Bone marrow smear: 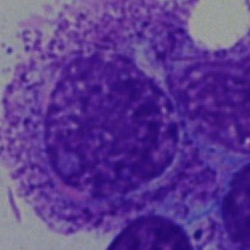

A progranulocyte.